May-Grünwald-Giemsa/Pappenheim stain; bone marrow smear: 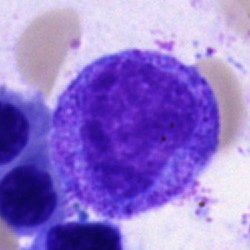
Q: What cell is this?
A: Progranulocyte.